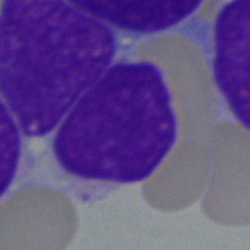Cell type — blast cell.